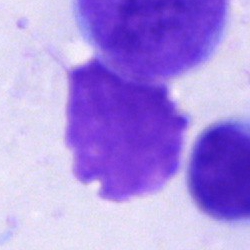 Morphology → artifact.